Bone marrow aspirate smear.
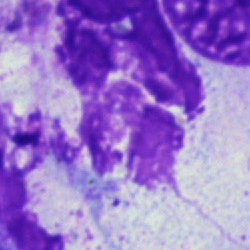Impression → artifact.